250×250; bone marrow aspirate smear; May-Grünwald-Giemsa/Pappenheim stain — 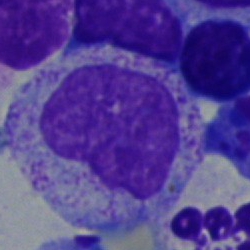Q: What is the morphological classification of this cell?
A: A myelocyte.